40× objective, oil immersion. Bone marrow smear: 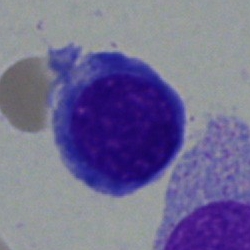 Showing an erythroblast.